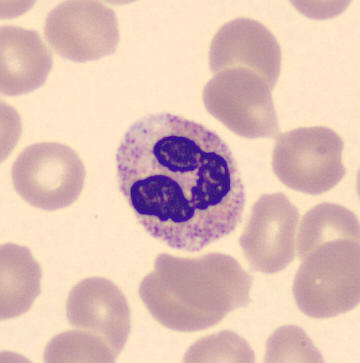

Acquisition: Peripheral blood film.
Identified as a neutrophil (segmented).